Bone marrow aspirate smear — 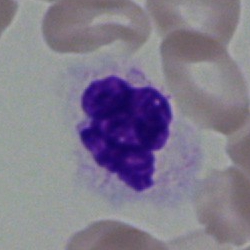
Morphology consistent with a neutrophil (segmented).